Peripheral blood smear
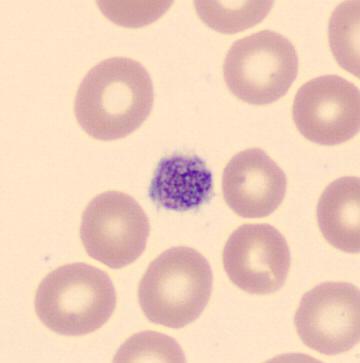 Q: What is this?
A: This is a thrombocyte.